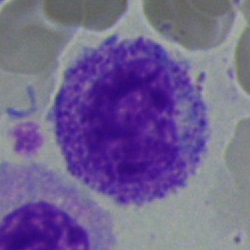 Impression — myelocyte.